Bone marrow aspirate smear. 250 by 250 pixels — 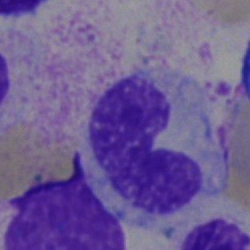 Specimen: bone marrow smear.
Cell type: stab cell.
Lineage: myeloid.